Bone marrow aspirate smear
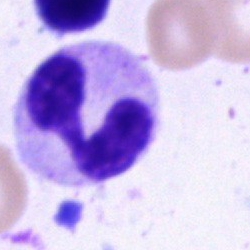 Impression — segmented neutrophil.